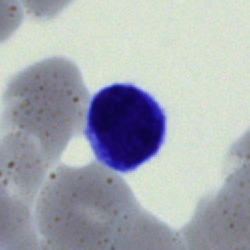
Classification — artefact.